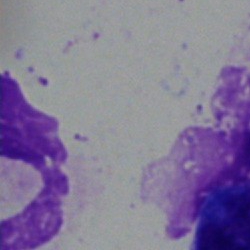Specimen: bone marrow smear.
Classification: artefact.